40× objective, oil immersion · bone marrow smear — 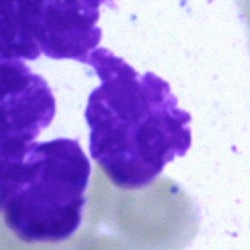
Q: What is shown here?
A: Artefact.